Peripheral blood film; Romanowsky-stained
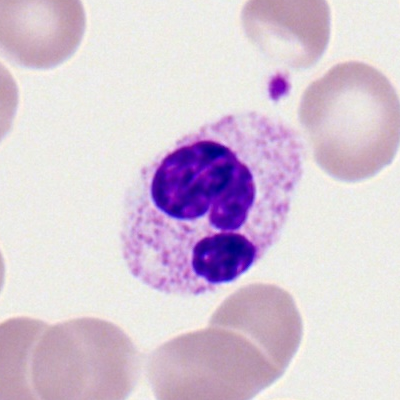
Impression — neutrophil (segmented).